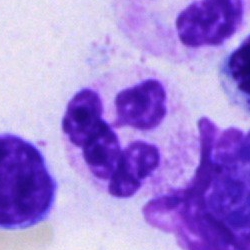
Neutrophil (segmented).